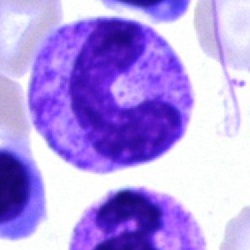 This is a stab cell.